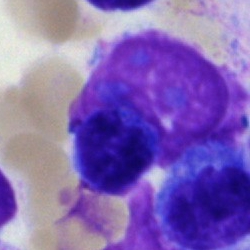
Morphology → lymphocyte.